Peripheral blood film:
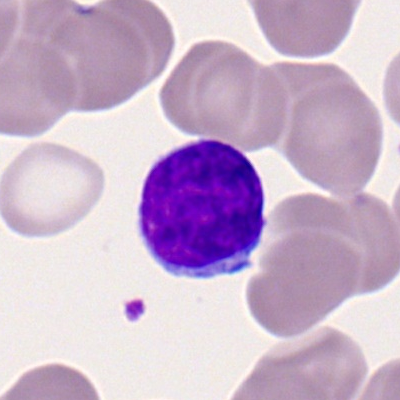 A lymphocyte.